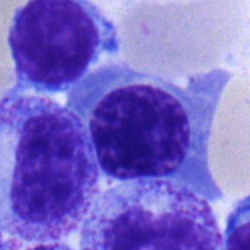Specimen: bone marrow aspirate smear.
Classification: erythroblast.
Lineage: erythroid.